Brightfield, 40× oil-immersion objective · bone marrow aspirate smear: 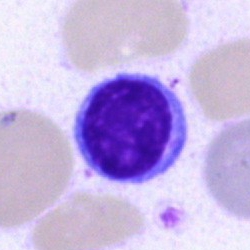

Q: What is the morphological classification of this cell?
A: A lymphocyte.